Bone marrow smear.
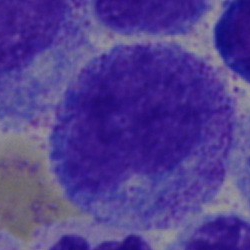 Morphology consistent with a promyelocyte.